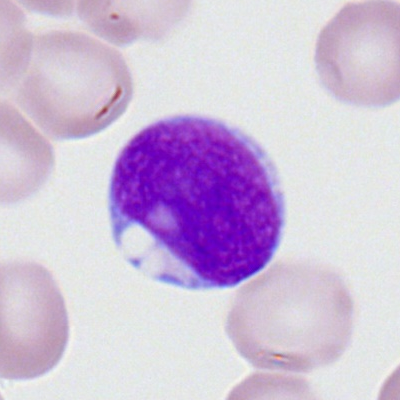Peripheral blood film, cell at the center — myeloblast.